40× objective, oil immersion; bone marrow aspirate smear — 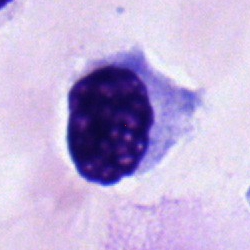

Impression — nucleated red cell.